Brightfield, 40× oil-immersion objective; bone marrow smear
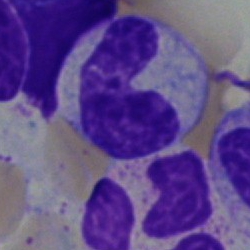{"cell_type": "stab cell", "lineage": "myeloid"}